Bone marrow smear — 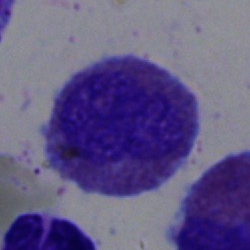Morphology consistent with an eosinophilic granulocyte.